Bone marrow smear:
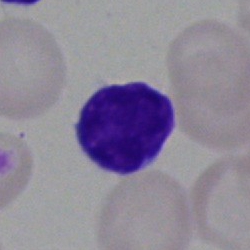

Lymphocyte.